Bone marrow smear; 250×250 px — 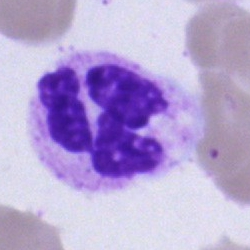 The cell is polymorphonuclear neutrophil.